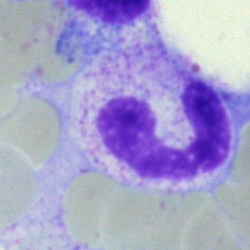Cell type = band neutrophil.